MGG-stained. Bone marrow aspirate smear
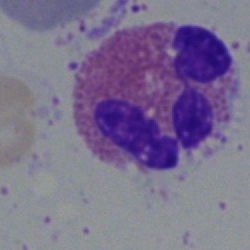

Q: What type of cell is this?
A: This is an eosinophilic granulocyte.